Cell of interest centered in the field · bone marrow smear · brightfield microscopy, 40× oil immersion: 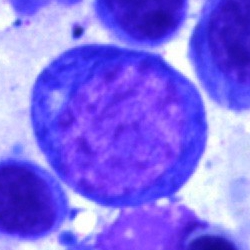
Morphological class — normoblast.